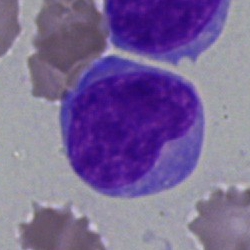
Morphological class — blast.